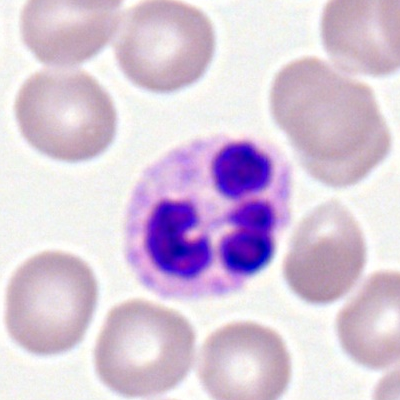The cell type is neutrophil (segmented).